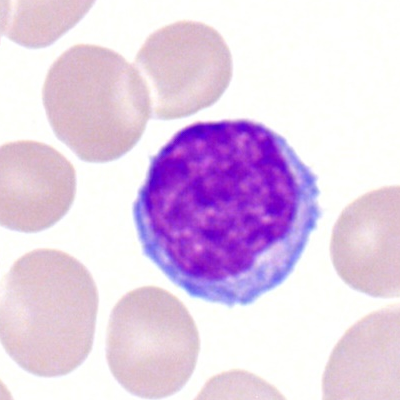
{"cell_type": "lymphocyte", "lineage": "lymphoid"}